Peripheral blood film
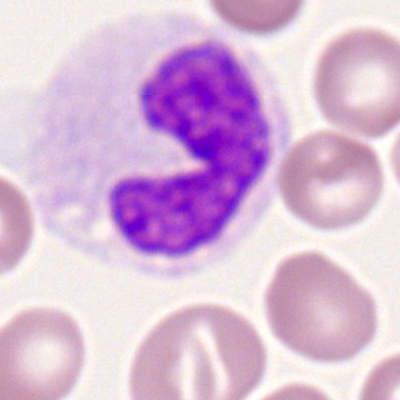

Cell at the center identified as a monocyte.